Bone marrow aspirate smear — 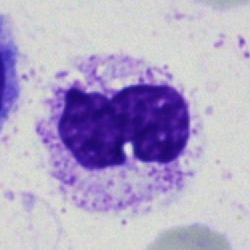

Q: What is the morphological classification of this cell?
A: This is a neutrophil (band).